Bone marrow smear
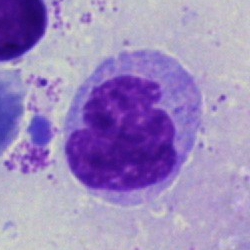

Cell type = monocyte.